Bone marrow smear
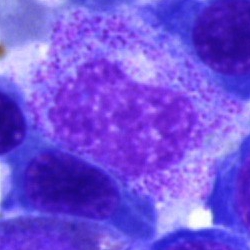Classification = metamyelocyte.